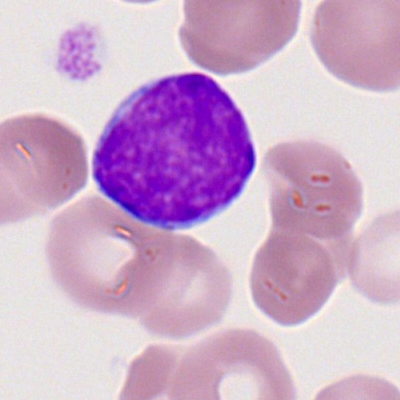

Classification: myeloid blast.